May-Grünwald-Giemsa/Pappenheim stain · bone marrow aspirate smear — 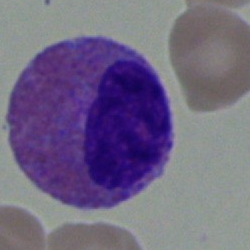Classification: eosinophil.